Cropped around one cell; bone marrow smear; MGG-stained: 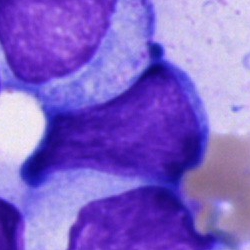

Morphological class = blast.